Field centered on one cell; May-Grünwald-Giemsa/Pappenheim stain; bone marrow aspirate smear: 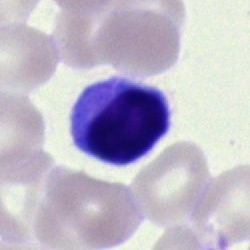{"cell_type": "lymphocyte", "lineage": "lymphoid"}